Single-cell crop · 250 by 250 pixels · bone marrow aspirate smear
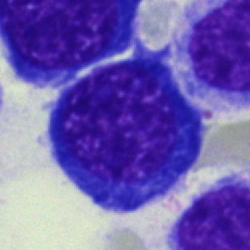
Q: What is shown here?
A: This is an erythroblast.